Automated cell imaging (CellaVision DM96). Peripheral blood film: 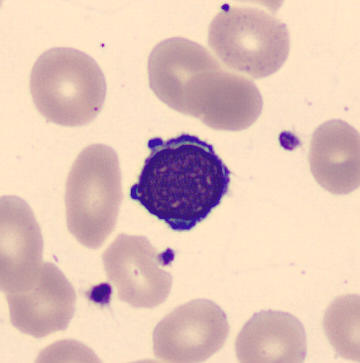Classification — lymphocyte.